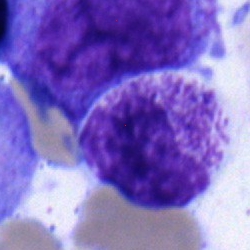 Bone marrow aspirate smear, cell at the center — metamyelocyte.